Field centered on one cell · bone marrow aspirate smear
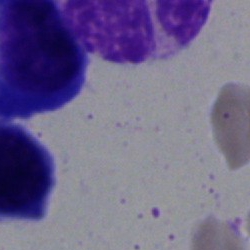 Specimen: bone marrow aspirate smear.
Cell type: artefact.